Bone marrow aspirate smear:
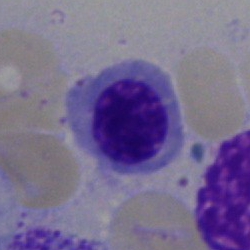

Specimen: bone marrow aspirate smear.
Cell: nucleated red blood cell.